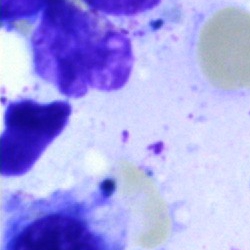Cell type — artifact.